Bone marrow aspirate smear — 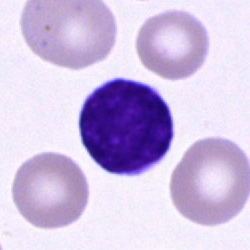 Specimen: bone marrow smear.
Classification: lymphocyte.